Bone marrow smear.
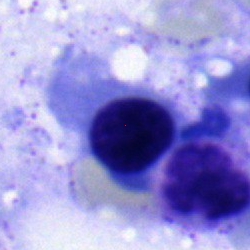 {"cell_type": "nucleated red blood cell"}